Peripheral blood film: 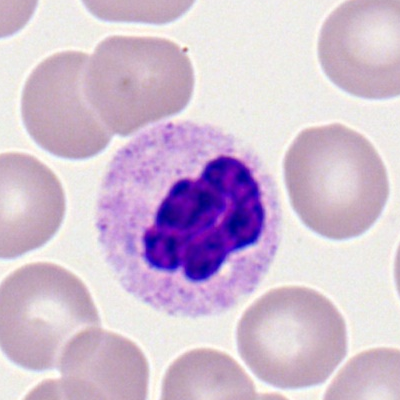

Showing a neutrophil (segmented).